Pappenheim-stained; bone marrow aspirate smear.
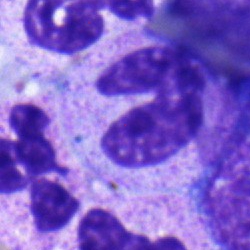 {"cell_type": "neutrophil (band)"}